250 by 250 pixels; brightfield, 40× oil-immersion objective; bone marrow smear: 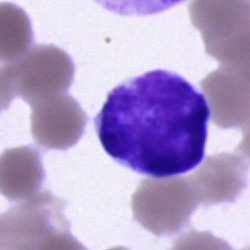
The cell type is lymphocyte.